Peripheral blood smear
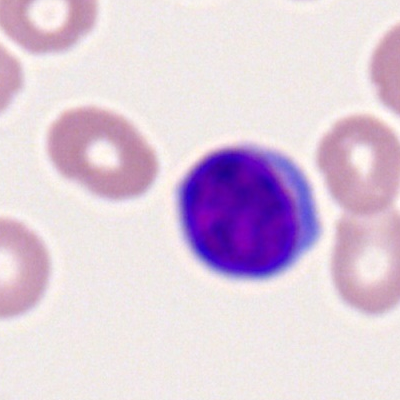 {"cell_type": "typical lymphocyte", "lineage": "lymphoid"}